Bone marrow smear; 40× objective, oil immersion.
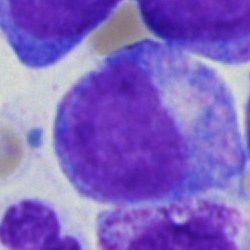Q: What type of cell is this?
A: It is a progranulocyte.